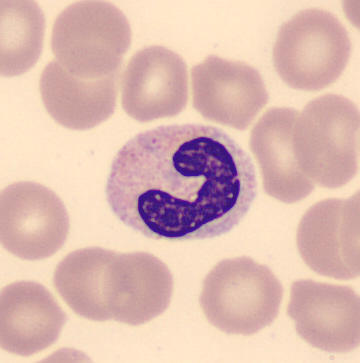
Morphological class = stab cell.